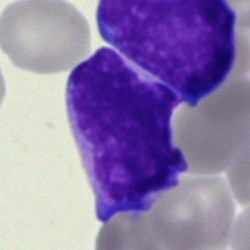Impression — blast.